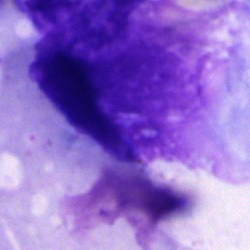This is an artifact.